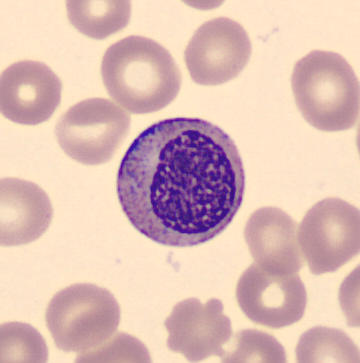Q: Which cell type is shown here?
A: Myelocyte.